250×250 · field centered on one cell · bone marrow aspirate smear.
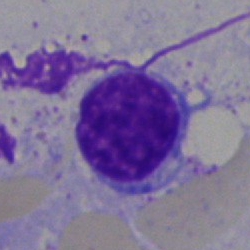Showing a lymphocyte.